Bone marrow aspirate smear: 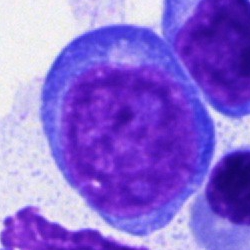

This is a blast.